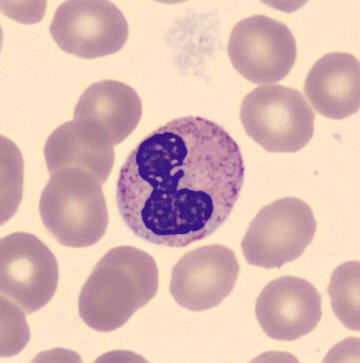

Q: Identify the cell.
A: This is a neutrophil (segmented).
Acquisition: Imaged on a CellaVision DM96 analyser; peripheral blood film.